Bone marrow smear — 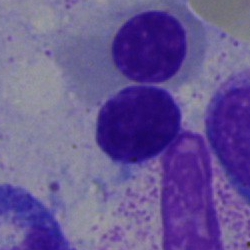 {"cell_type": "lymphocyte", "lineage": "lymphoid"}